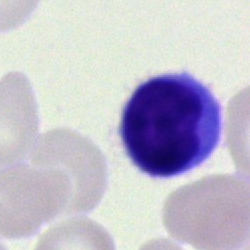

Specimen: bone marrow smear.
Cell: lymphocyte.
Lineage: lymphoid.